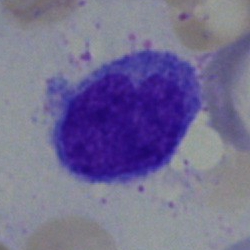

Morphological class: monocyte.